Bone marrow aspirate smear. 250 by 250 pixels:
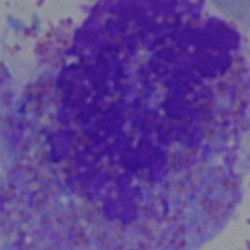{"cell_type": "eosinophil", "lineage": "myeloid"}